250×250 px. Bone marrow smear — 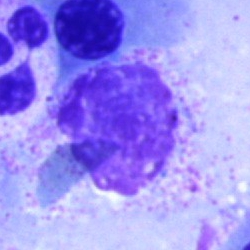Showing an artifact.